Brightfield microscopy, 40× oil immersion · image size 250×250 · bone marrow aspirate smear.
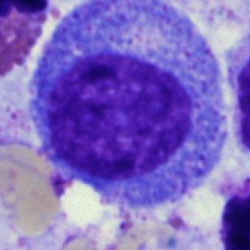

Q: What is shown here?
A: It is a promyelocyte.